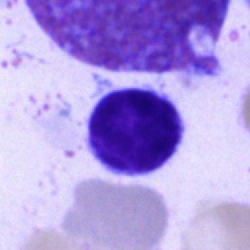Classification — plasmacyte.